Bone marrow aspirate smear: 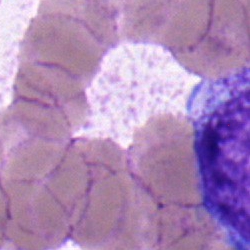
A promyelocyte.